Bone marrow smear · Pappenheim-stained.
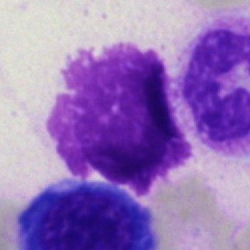 An artefact.